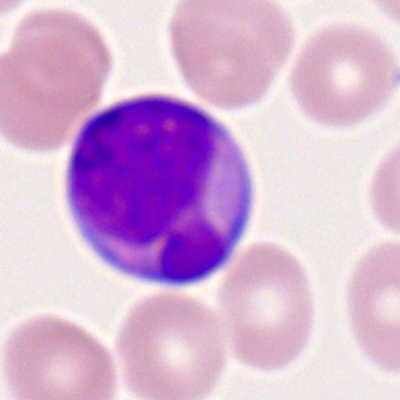 Cell — myeloblast.